Bone marrow smear
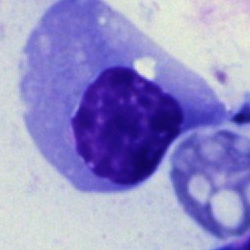

Nucleated red cell.